Peripheral blood film:
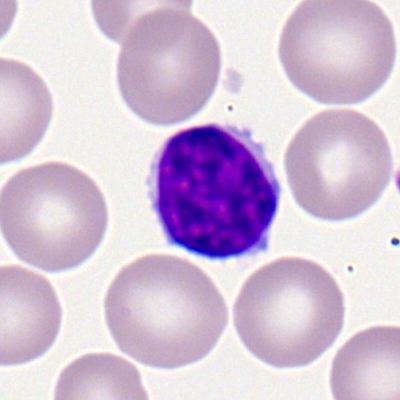Cell type = lymphocyte.